Bone marrow smear: 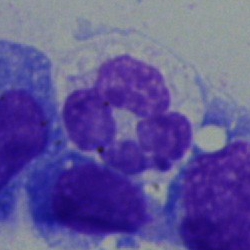

Segmented neutrophil.